Image size 250×250. Bone marrow aspirate smear: 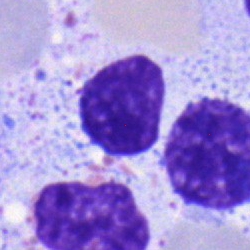

The cell shown is a lymphocyte.